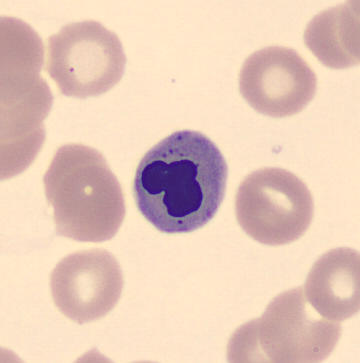 Preparation: May-Grünwald-Giemsa-stained; imaged on a CellaVision DM96 analyser; peripheral blood film.
Q: What is the morphological classification of this cell?
A: This is a nucleated red blood cell.